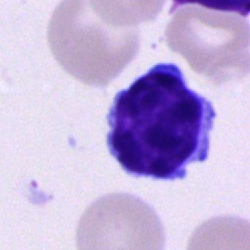
Morphological class = lymphocyte.